Peripheral blood film — 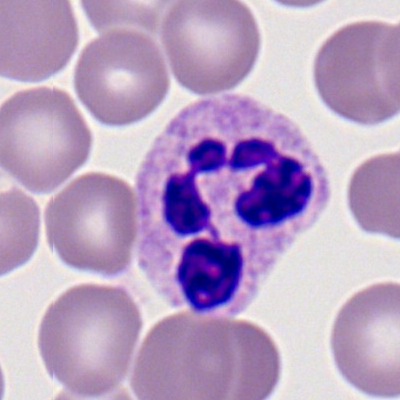 Morphology consistent with a polymorphonuclear neutrophil.